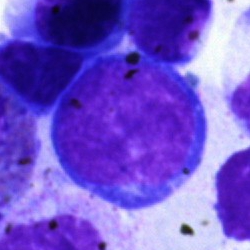Morphology — pronormoblast.